Bone marrow smear.
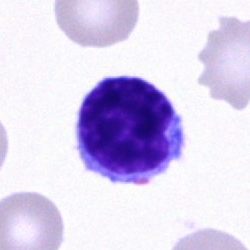 Q: What is shown here?
A: A lymphocyte.